Bone marrow aspirate smear.
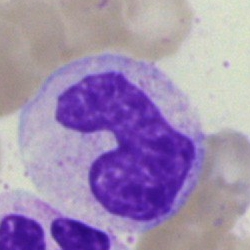Morphology → neutrophil (band).